Bone marrow aspirate smear. Pappenheim-stained:
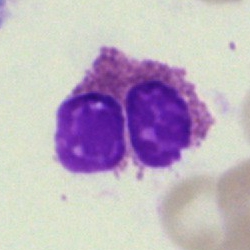
Cell — eosinophilic granulocyte.